Peripheral blood film; 400×400 px — 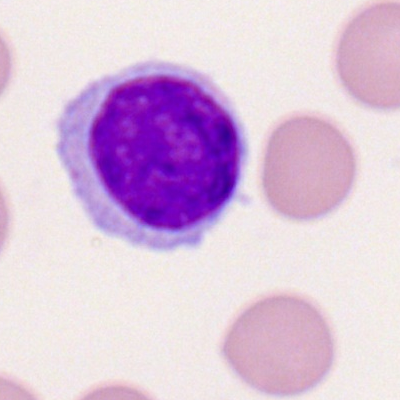

Cell — typical lymphocyte.